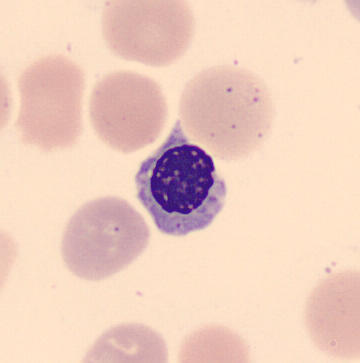

Classification — nucleated red cell.
Image size 360×363. Peripheral blood smear.